Bone marrow aspirate smear:
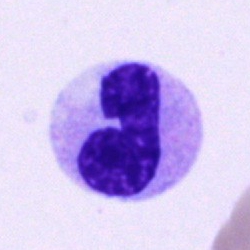Q: Which cell type is shown here?
A: This is a band neutrophil.